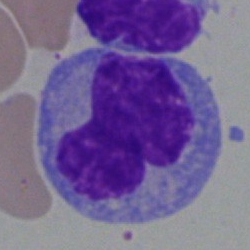 Bone marrow aspirate smear, cell at the center — blast.